250×250; single-cell crop; bone marrow aspirate smear:
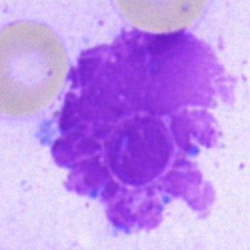Cell type — artefact.